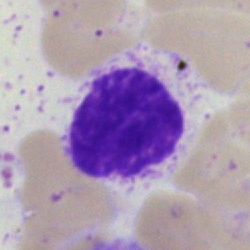 Q: What is shown here?
A: An artefact.